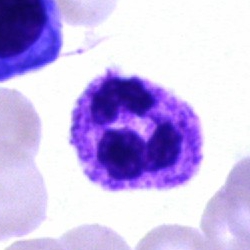 Specimen: bone marrow smear.
Cell: segmented neutrophil.
Lineage: myeloid.